Bone marrow smear · 250×250 px.
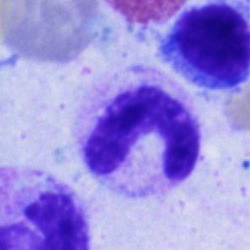
Q: What is the morphological classification of this cell?
A: Stab cell.